Bone marrow smear.
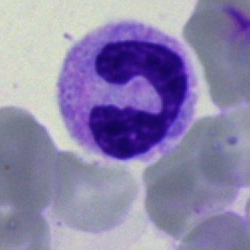 Q: What is shown here?
A: This is a polymorphonuclear neutrophil.